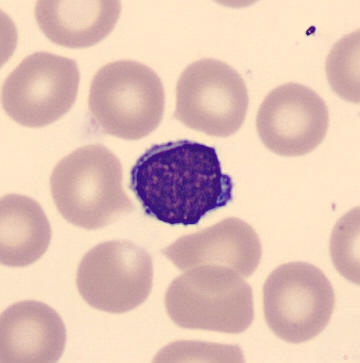A lymphocyte.